Peripheral blood smear. M8 digital microscope (Precipoint), 100× oil immersion. Cropped around one cell
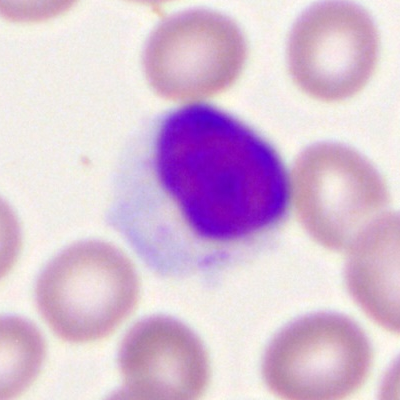Classification — typical lymphocyte.